Bone marrow smear — 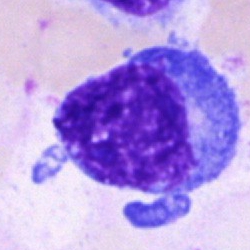

This is a blast cell.